May-Grünwald-Giemsa stain. Cropped around one cell. Bone marrow aspirate smear — 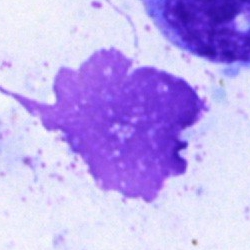Impression — artefact.